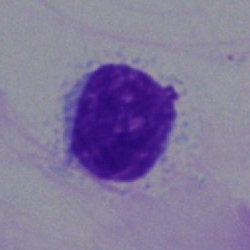 Showing a lymphocyte.